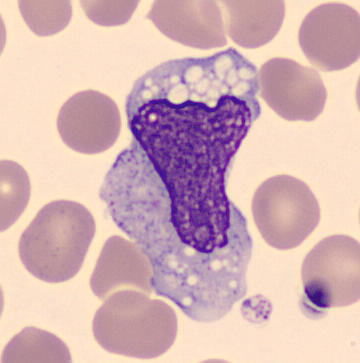This is a monocyte. CellaVision DM96 · peripheral blood film.